Cropped around one cell; peripheral blood film: 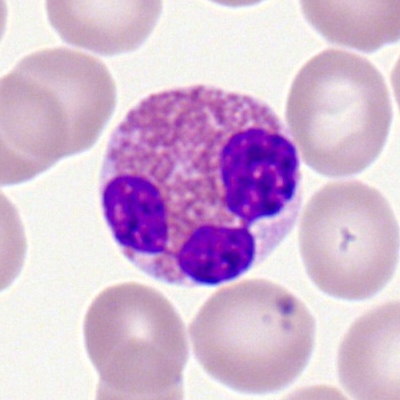 This is an eosinophil.